Bone marrow aspirate smear · 250×250
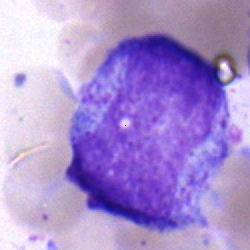Morphological class — promyelocyte.